Bone marrow smear:
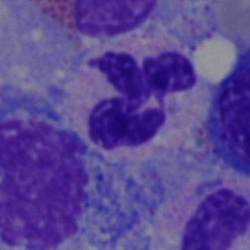 Q: What type of cell is this?
A: A segmented neutrophil.